250×250; bone marrow aspirate smear; brightfield, 40× oil-immersion objective — 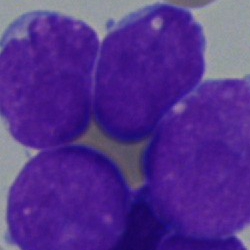
Blast.